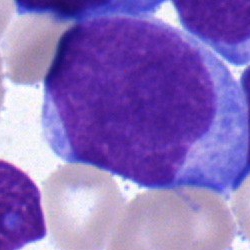

Cell: blast.